250×250 · bone marrow aspirate smear:
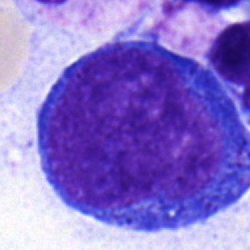Cell at the center identified as a proerythroblast.